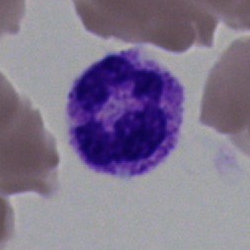 Specimen: bone marrow smear.
Morphological class: neutrophil (segmented).
Lineage: myeloid.